Bone marrow aspirate smear
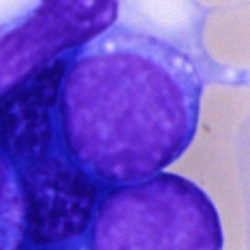Morphology consistent with a blast.